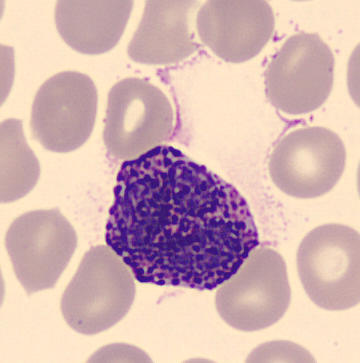
Cell type: basophil.